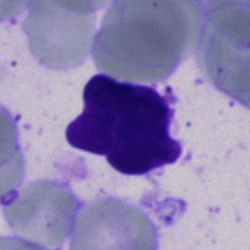

Bone marrow aspirate smear, cell at the center — artifact.